Bone marrow smear.
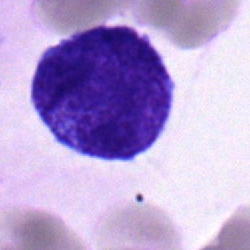

Morphology consistent with a blast cell.